Bone marrow smear
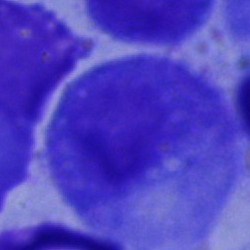Morphology — promyelocyte.